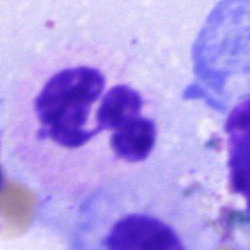
A polymorphonuclear neutrophil on a bone marrow smear.